Bone marrow smear — 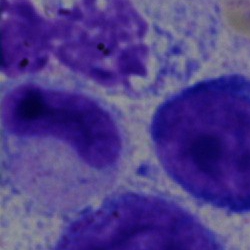Cell at the center identified as a band neutrophil.